Bone marrow aspirate smear.
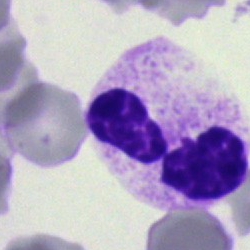

Specimen: bone marrow aspirate smear.
Cell type: neutrophil (segmented).